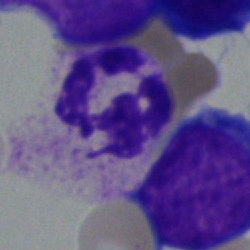 Single-cell crop from a bone marrow smear: polymorphonuclear neutrophil.